May-Grünwald-Giemsa stain · bone marrow smear — 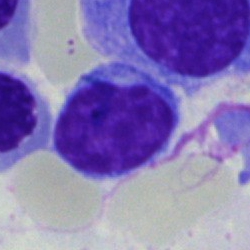
Showing a lymphocyte.